Peripheral blood film — 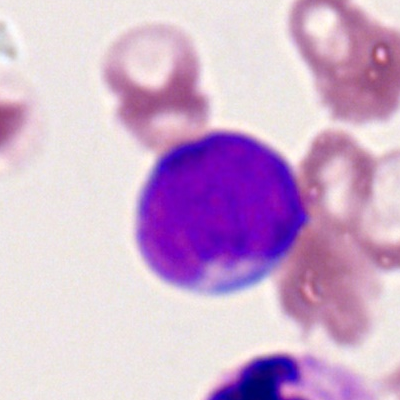

A myeloblast.